Bone marrow aspirate smear.
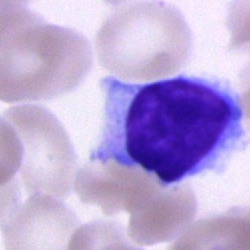 This is a lymphocyte.